Bone marrow aspirate smear: 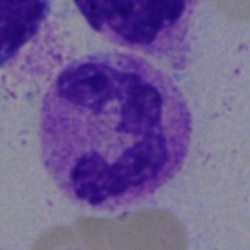 Q: What is shown here?
A: A polymorphonuclear neutrophil.